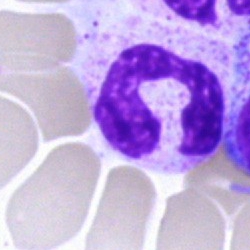
Cell type — polymorphonuclear neutrophil.